250 by 250 pixels · bone marrow aspirate smear · 40× objective, oil immersion.
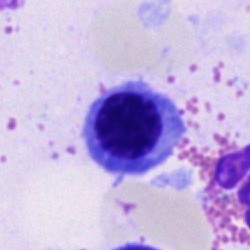
Q: What is the morphological classification of this cell?
A: A nucleated red cell.